Bone marrow aspirate smear — 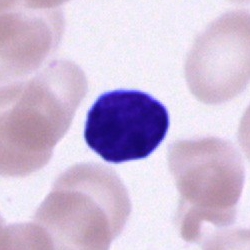 Q: Which cell type is shown here?
A: It is a lymphocyte.